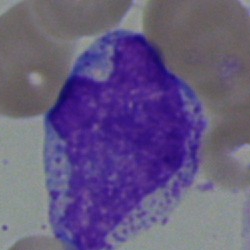 Morphology → myelocyte.